Single-cell crop; bone marrow smear — 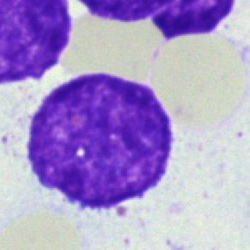Artifact.